Bone marrow aspirate smear.
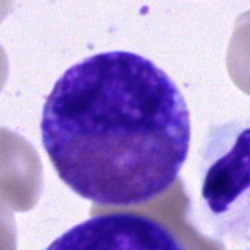Showing an eosinophilic granulocyte.